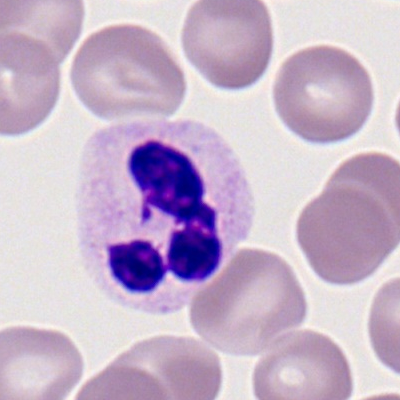 Single-cell crop from a peripheral blood smear: segmented neutrophil.